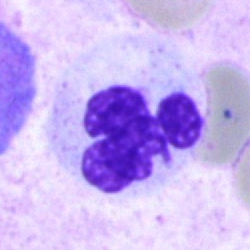

Specimen: bone marrow smear.
Morphological class: neutrophil (segmented).
Lineage: myeloid.